Bone marrow aspirate smear. Image size 250×250: 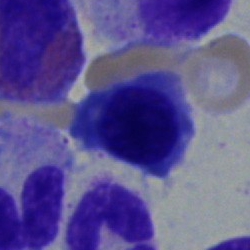
A nucleated red blood cell.